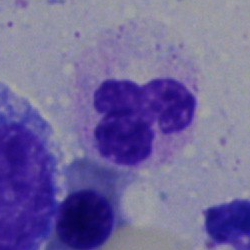
Showing a neutrophil (segmented).